Bone marrow smear: 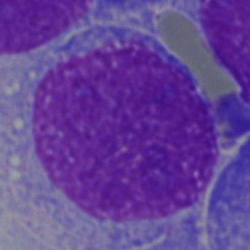 Blast cell.